Bone marrow aspirate smear — 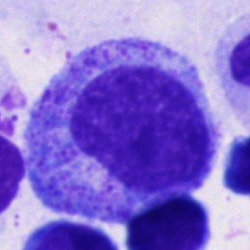Cell at the center identified as a promyelocyte.